250 by 250 pixels; field centered on one cell; bone marrow aspirate smear:
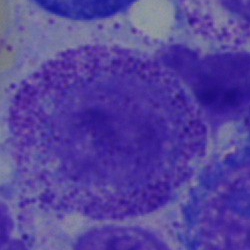
This is a progranulocyte.